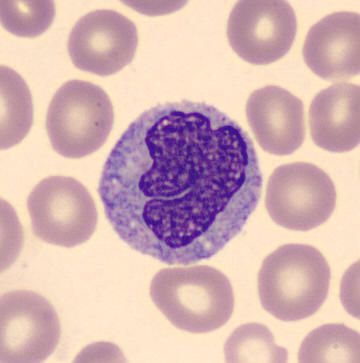

Morphology → monocyte. Image: Peripheral blood smear. Cell of interest centered in the field.